Cell of interest centered in the field · bone marrow aspirate smear:
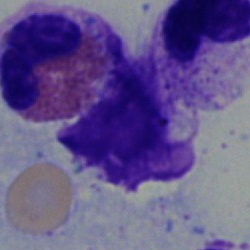
Specimen: bone marrow aspirate smear.
Classification: eosinophilic granulocyte.